Bone marrow smear
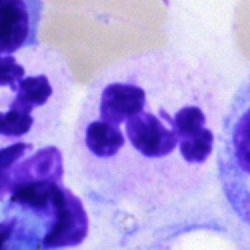
Showing a neutrophil (segmented).